Bone marrow smear.
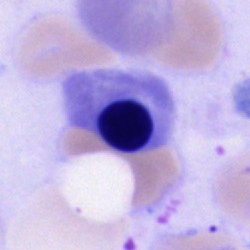Specimen: bone marrow smear.
Cell: nucleated red blood cell.
Lineage: erythroid.